Bone marrow aspirate smear.
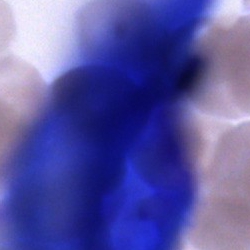
Specimen: bone marrow smear.
Cell type: artifact.